Bone marrow aspirate smear.
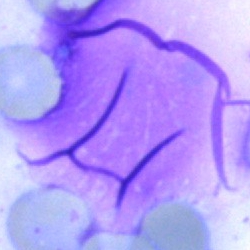 This is an artefact.